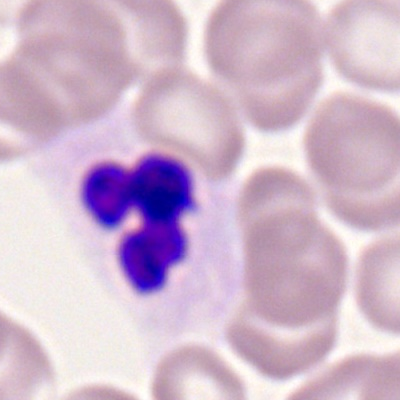

The morphological class is polymorphonuclear neutrophil.